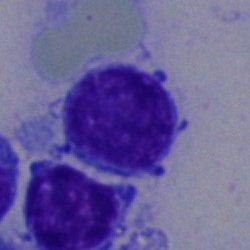

The cell is lymphocyte.